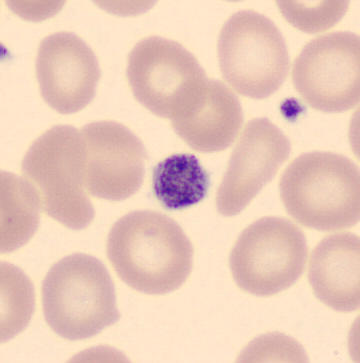This is a platelet. Peripheral blood film.